Peripheral blood smear · 100× objective, oil immersion · cell of interest centered in the field
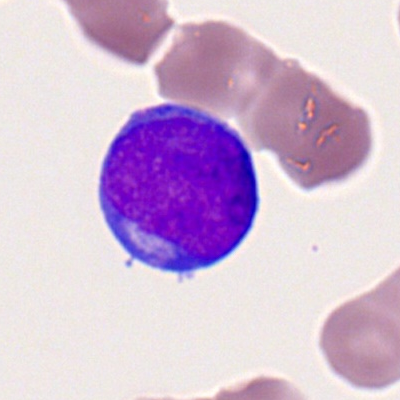
Specimen: peripheral blood film.
Cell: myeloblast.
Lineage: myeloid.